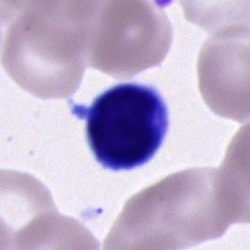

Specimen: bone marrow aspirate smear.
Cell type: lymphocyte.
Lineage: lymphoid.